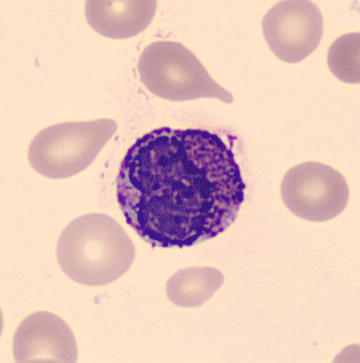

Impression — basophil.

Peripheral blood smear · cell of interest centered in the field.